May-Grünwald-Giemsa stain. Bone marrow aspirate smear. Cropped around one cell: 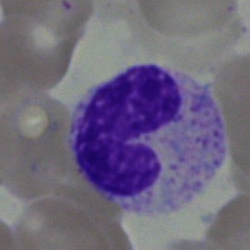 Q: What is the morphological classification of this cell?
A: Neutrophil (band).